Bone marrow aspirate smear:
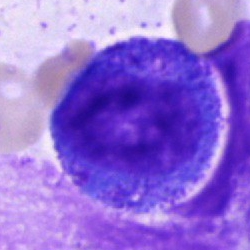

{"cell_type": "promyelocyte", "lineage": "myeloid"}